Bone marrow smear. Field centered on one cell: 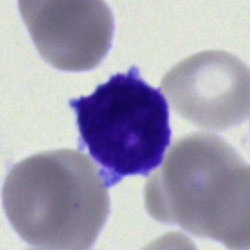

Specimen: bone marrow smear.
Cell type: blast cell.